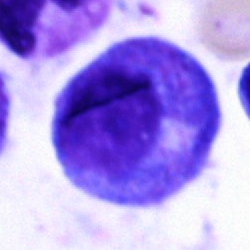

Bone marrow smear showing a progranulocyte.